MGG-stained; bone marrow aspirate smear:
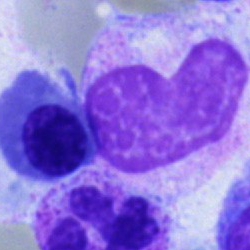
Q: Identify the cell.
A: This is a normoblast.